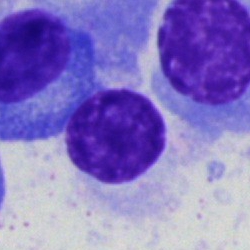

Morphology consistent with a lymphocyte.